Cell of interest centered in the field; bone marrow smear.
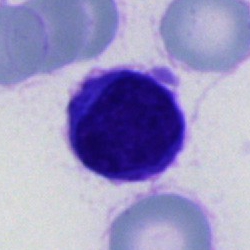

The morphological class is unidentifiable cell.